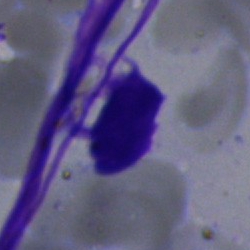
Showing an artefact.